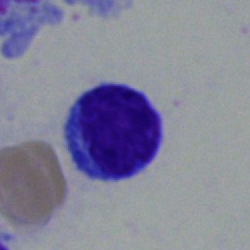

Impression → lymphocyte.